40× objective, oil immersion. Bone marrow smear
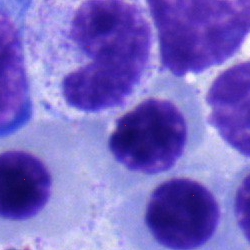 Cell at the center identified as an erythroblast.